Bone marrow smear:
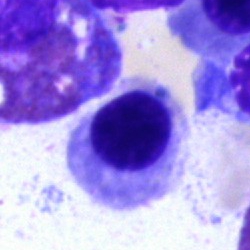Cell: normoblast.